Pappenheim-stained. Bone marrow smear
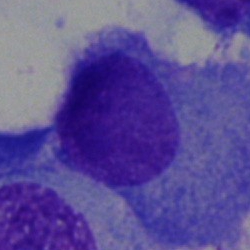
Morphology consistent with a plasmacyte.